40× objective, oil immersion; bone marrow smear.
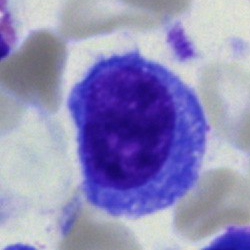
{"cell_type": "blast"}